Bone marrow aspirate smear — 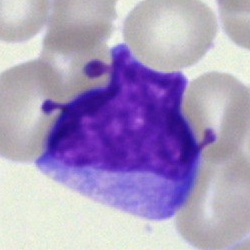
The cell type is blast.